Bone marrow smear; single-cell crop; 40× oil immersion.
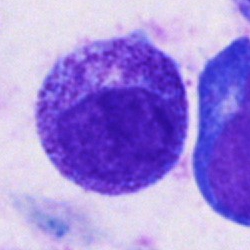 {"cell_type": "promyelocyte", "lineage": "myeloid"}